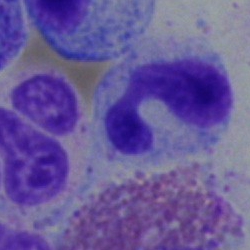
Specimen: bone marrow smear.
Cell: stab cell.
Lineage: myeloid.